Bone marrow smear · May-Grünwald-Giemsa stain.
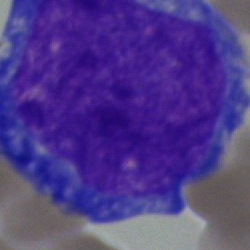 Impression → basophilic granulocyte.